Bone marrow smear · 40× oil immersion · 250×250.
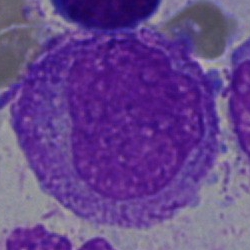
Classification — promyelocyte.